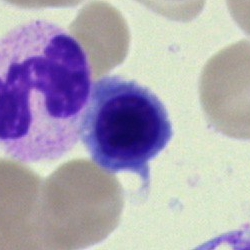Morphology — normoblast.